Peripheral blood film
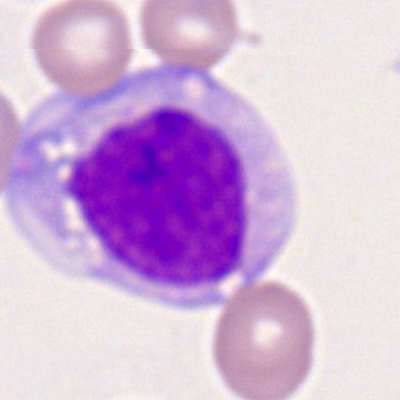

Q: What cell is this?
A: Monocyte.